Bone marrow aspirate smear: 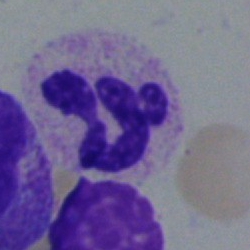

Q: Which cell type is shown here?
A: Neutrophil (segmented).